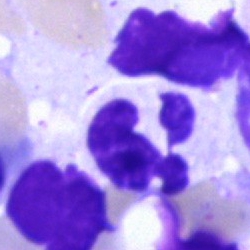 Q: What type of cell is this?
A: It is a segmented neutrophil.